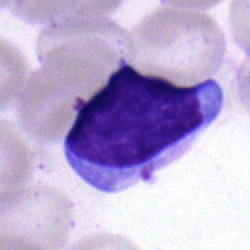

Bone marrow aspirate smear, cell at the center — lymphocyte.